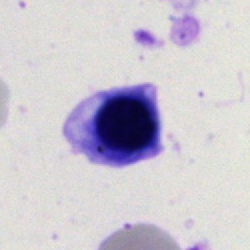
Q: Which cell type is shown here?
A: This is a normoblast.